Bone marrow aspirate smear · 250×250 · May-Grünwald-Giemsa stain: 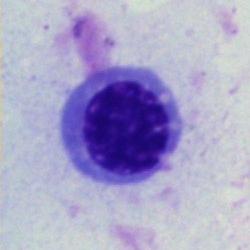

Cell — erythroblast.